Bone marrow smear — 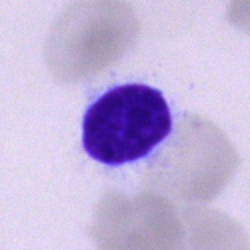

Classification: lymphocyte.